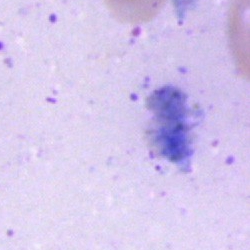Specimen: bone marrow aspirate smear.
Classification: artefact.